Bone marrow smear — 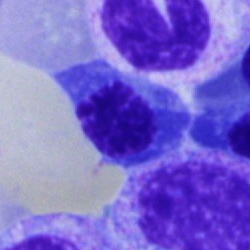An erythroblast.